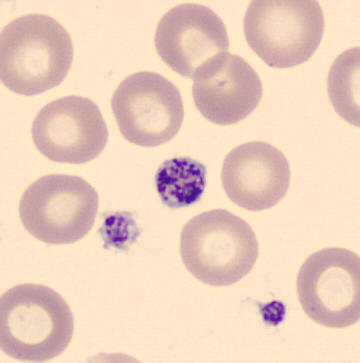
Showing a thrombocyte.
Peripheral blood smear.